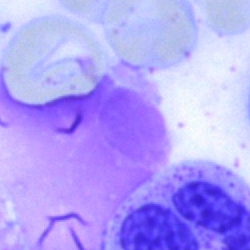

Cell = artefact.